Bone marrow aspirate smear · cropped around one cell: 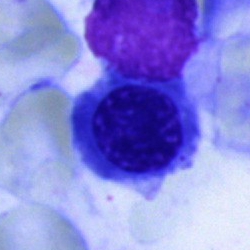
Q: Which cell type is shown here?
A: Nucleated red blood cell.